250 by 250 pixels. Bone marrow aspirate smear — 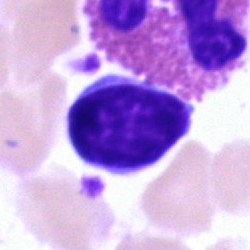

A lymphocyte.